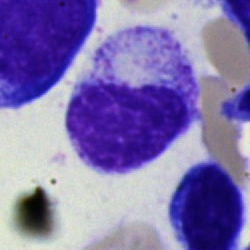 Morphology → metamyelocyte.